100× oil immersion, 14.14 px/µm; peripheral blood film
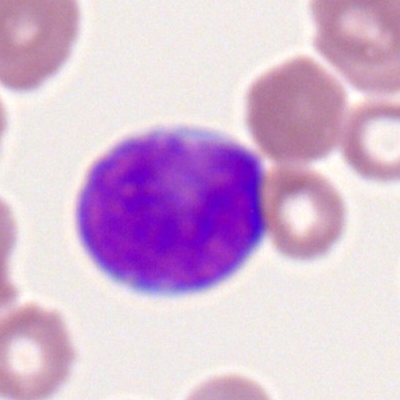

A myeloblast.